Bone marrow aspirate smear; MGG-stained.
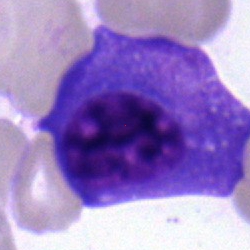

Morphological class — plasmacyte.